Bone marrow aspirate smear — 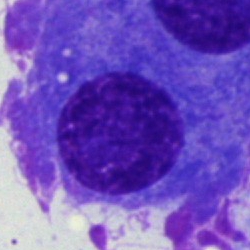

Q: Identify the cell.
A: Plasmacyte.